Bone marrow smear:
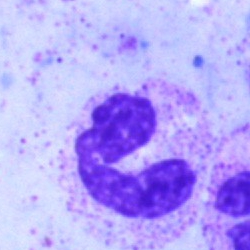 Specimen: bone marrow smear.
Morphological class: band neutrophil.